Bone marrow aspirate smear:
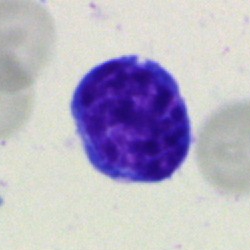Q: Identify the cell.
A: It is a lymphocyte.